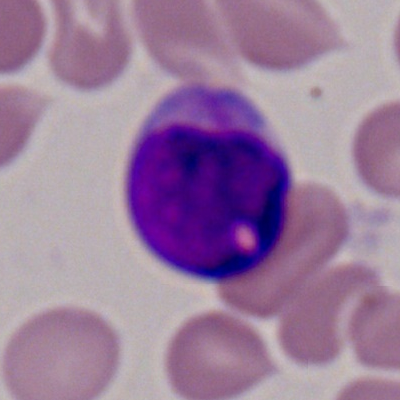 {"cell_type": "myeloid blast", "lineage": "myeloid"}